Bone marrow smear
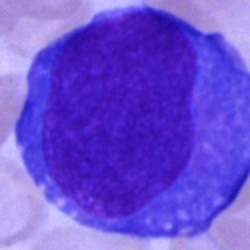Cell = blast cell.